Peripheral blood film. 360×363 px.
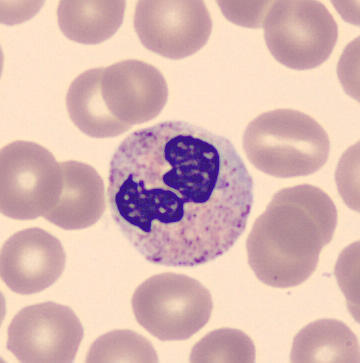
Showing a neutrophil (segmented).